Image size 250×250; bone marrow aspirate smear
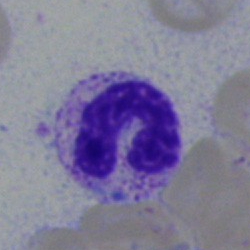 Stab cell.